May-Grünwald-Giemsa stain; bone marrow aspirate smear; single-cell crop.
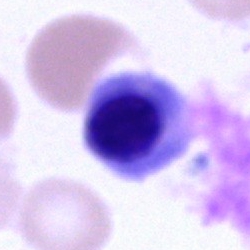
A nucleated red cell.